Peripheral blood smear · Romanowsky-type stain
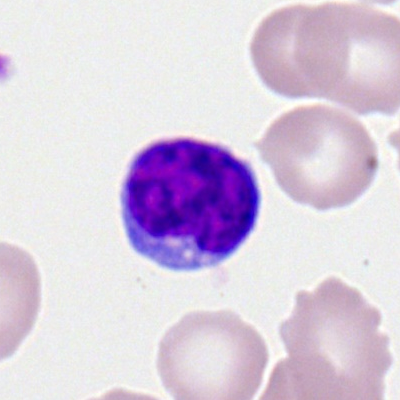 Impression → typical lymphocyte.